Peripheral blood film
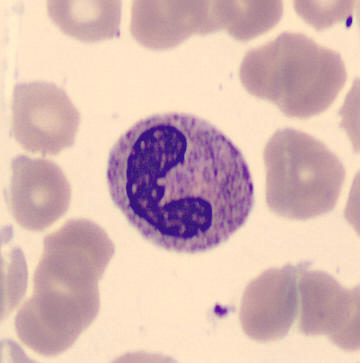

A stab cell.